Peripheral blood smear
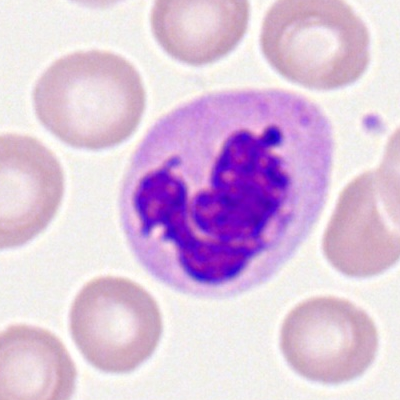

Morphology → neutrophil (segmented).